Bone marrow smear:
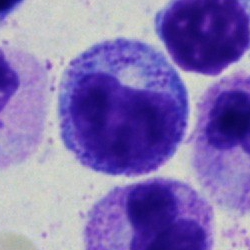
Cell = progranulocyte.